Peripheral blood film. Brightfield, 100× oil-immersion objective
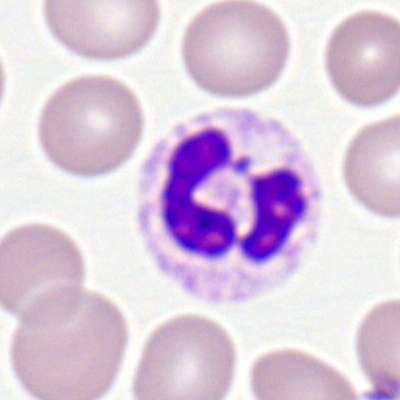 Specimen: peripheral blood smear.
Cell type: polymorphonuclear neutrophil.
Lineage: myeloid.